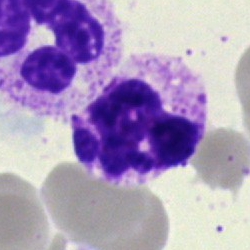Q: Identify the cell.
A: This is a neutrophil (segmented).